40× objective, oil immersion; bone marrow smear:
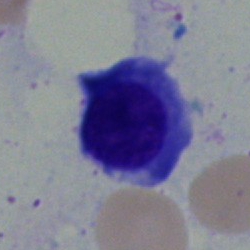This is a normoblast.